Bone marrow aspirate smear; field centered on one cell — 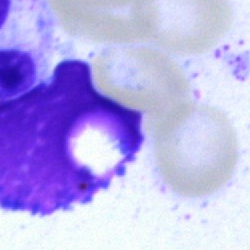Impression → artifact.